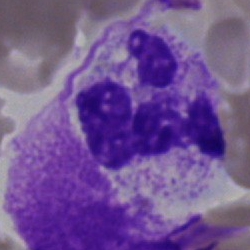
Cell = neutrophil (segmented).